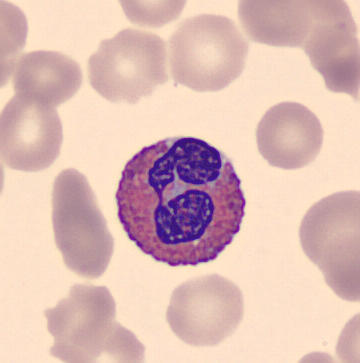

Eosinophilic granulocyte.

Peripheral blood smear.